Bone marrow smear — 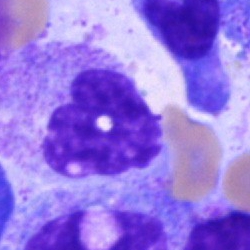 Morphology → neutrophil (segmented).